100× oil immersion; peripheral blood film.
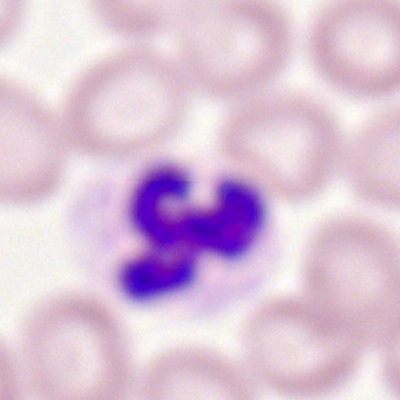
Q: Which cell type is shown here?
A: Neutrophil (segmented).